Bone marrow aspirate smear.
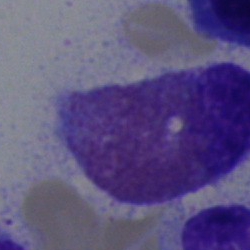

{"cell_type": "eosinophil"}